Bone marrow smear; field centered on one cell: 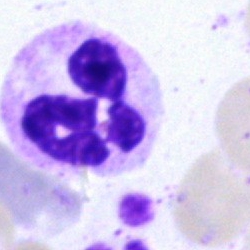
This is a segmented neutrophil.